Peripheral blood smear:
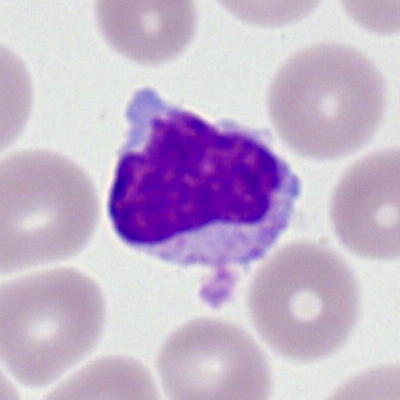
Cell at the center identified as a typical lymphocyte.